Bone marrow smear: 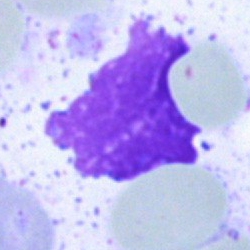
This is an artifact.